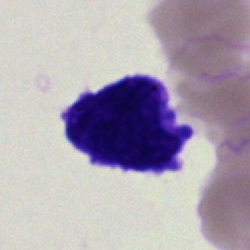 Morphology → blast cell.